Bone marrow aspirate smear:
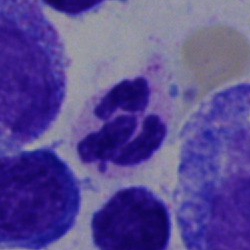The cell type is polymorphonuclear neutrophil.